Bone marrow aspirate smear
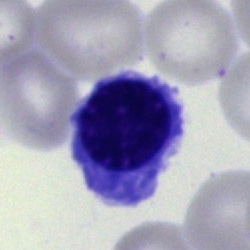 The cell type is normoblast.